Romanowsky stain. M8 digital microscope (Precipoint), 100× oil immersion. Peripheral blood film
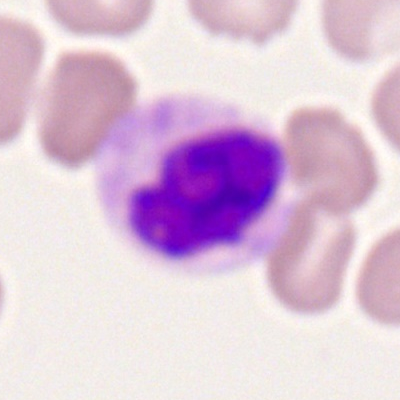

Morphology → segmented neutrophil.